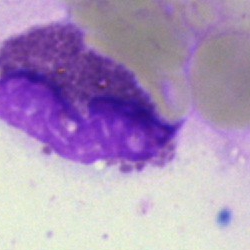Cell = artefact.